Peripheral blood smear:
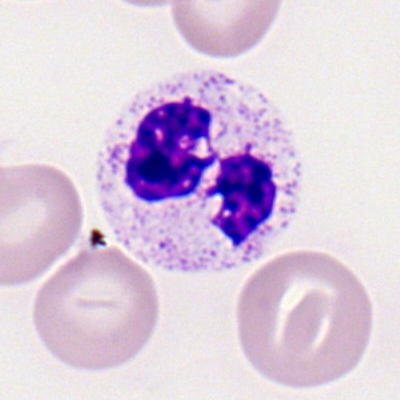 Specimen: peripheral blood smear.
Cell: neutrophil (segmented).